Bone marrow smear · cell of interest centered in the field:
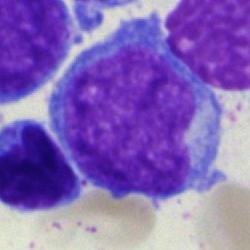 Classification — blast.